Bone marrow smear. Brightfield, 40× oil-immersion objective: 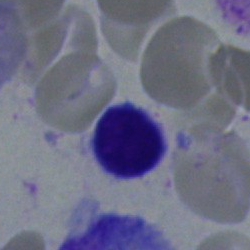

Q: Which cell type is shown here?
A: This is a lymphocyte.